Bone marrow aspirate smear; brightfield, 40× oil-immersion objective: 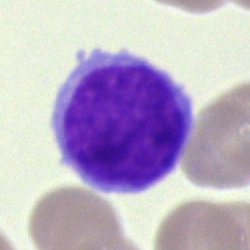 Lymphocyte.